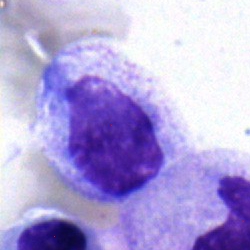 {"cell_type": "myelocyte", "lineage": "myeloid"}